Bone marrow smear; MGG-stained — 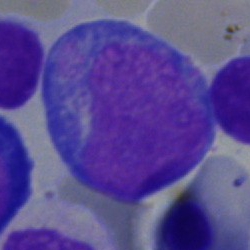Morphology consistent with a blast cell.